Bone marrow aspirate smear.
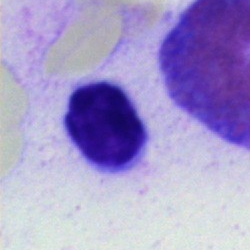 Showing a lymphocyte.